May-Grünwald-Giemsa/Pappenheim stain. Bone marrow smear
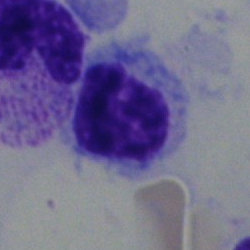
Morphological class: hairy cell.